Pappenheim-stained; bone marrow smear:
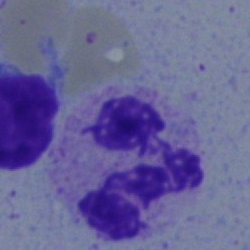 This is a segmented neutrophil.